Bone marrow aspirate smear: 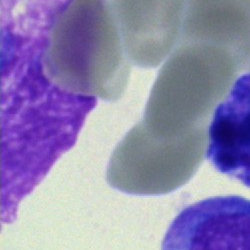
Classification: artifact.